Bone marrow aspirate smear · 250×250 · May-Grünwald-Giemsa stain — 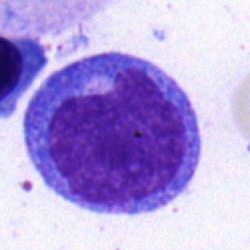 Morphology → progranulocyte.